250×250. Bone marrow smear. 40× objective, oil immersion
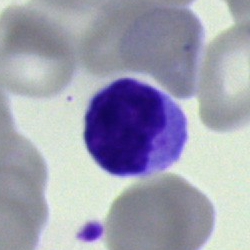Morphological class = lymphocyte.